250×250 px. Bone marrow smear. 40× objective, oil immersion: 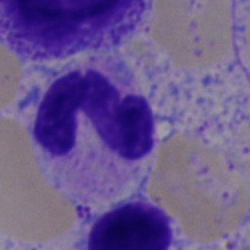

Cell at the center identified as a neutrophil (segmented).